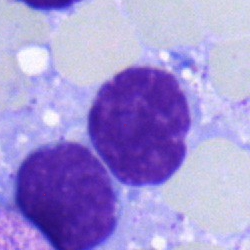Cell type: lymphocyte.